Brightfield, 40× oil-immersion objective; bone marrow smear.
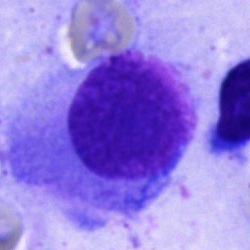A plasmacyte.